Bone marrow smear:
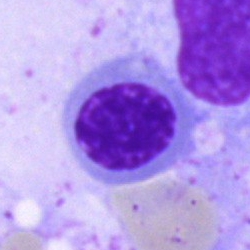 A nucleated red blood cell.